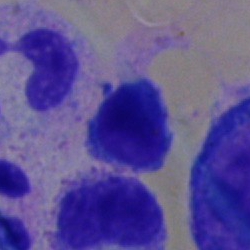Cell at the center identified as a lymphocyte.